MGG-stained. Bone marrow smear
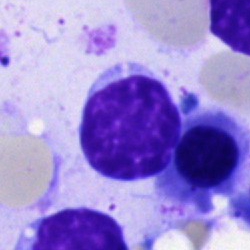 Morphological class — lymphocyte.